40× objective, oil immersion; bone marrow smear
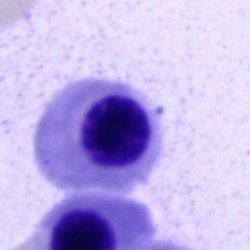 Q: What cell is this?
A: Nucleated red blood cell.